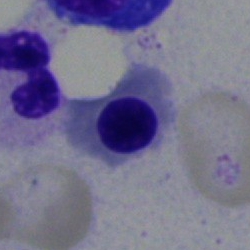
Cell — normoblast.